Bone marrow smear:
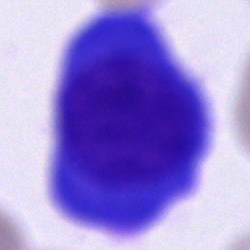 Morphology consistent with a plasmacyte.